Bone marrow smear.
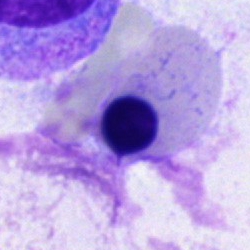

Nucleated red blood cell.